Bone marrow smear — 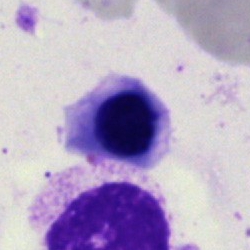
Q: What cell is this?
A: It is an erythroblast.